MGG-stained; bone marrow aspirate smear.
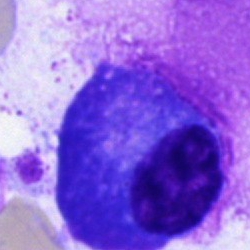Showing a plasma cell.